Bone marrow smear. May-Grünwald-Giemsa/Pappenheim stain:
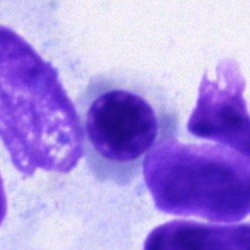

Impression — nucleated red blood cell.